40× oil immersion; bone marrow smear; Pappenheim-stained: 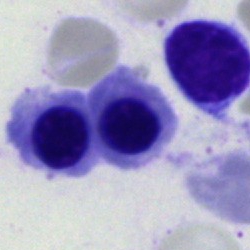
Q: Identify the cell.
A: This is a nucleated red cell.